Bone marrow aspirate smear; 40× objective, oil immersion — 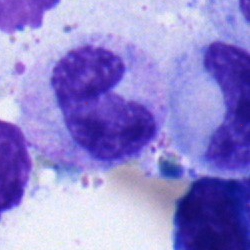

Q: What is shown here?
A: A neutrophil (band).